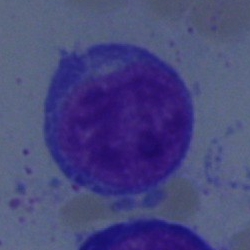 Morphology — blast.